Bone marrow smear
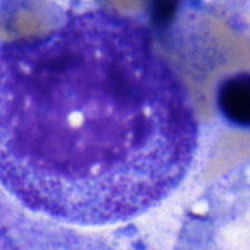 Cell at the center identified as a progranulocyte.